Bone marrow smear. Pappenheim-stained.
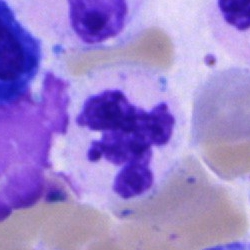 Cell: polymorphonuclear neutrophil.